Bone marrow smear. MGG-stained
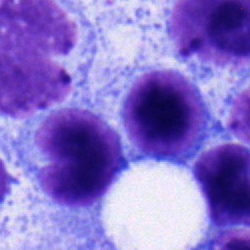Cell = lymphocyte.